Pappenheim-stained · bone marrow smear — 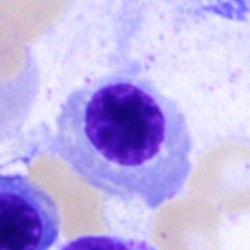This is a nucleated red cell.